Field centered on one cell. Peripheral blood smear:
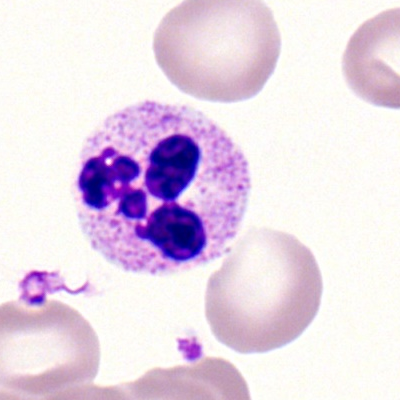

The morphological class is polymorphonuclear neutrophil.